Cell of interest centered in the field · bone marrow smear · 250×250 px — 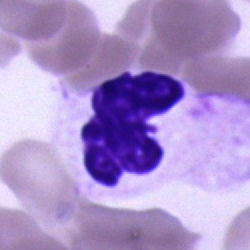Q: What is shown here?
A: It is a neutrophil (segmented).